Cropped around one cell; bone marrow aspirate smear — 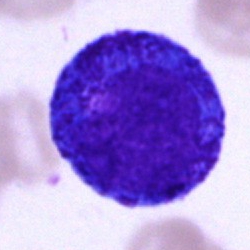
Classification: promyelocyte.